Bone marrow smear:
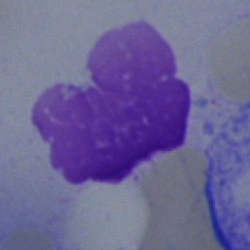Impression → artifact.